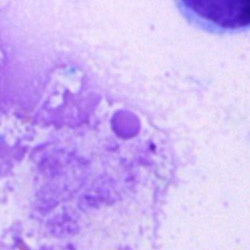
Morphology — artifact.